Bone marrow smear: 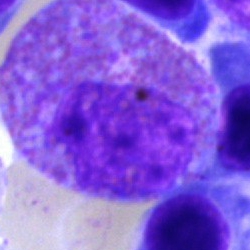{"cell_type": "eosinophilic granulocyte"}